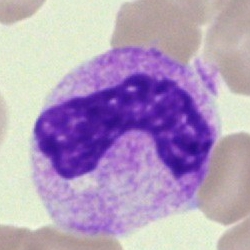
Morphology — band neutrophil.